Bone marrow aspirate smear; 40× objective, oil immersion
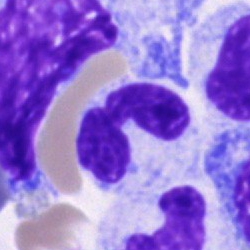
Q: What is the morphological classification of this cell?
A: A polymorphonuclear neutrophil.